Peripheral blood smear.
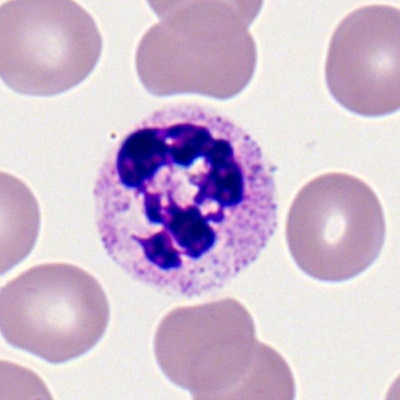Classification: segmented neutrophil.